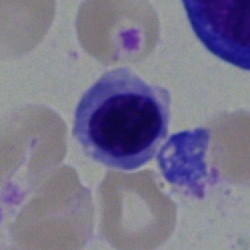

The morphological class is erythroblast.